Bone marrow aspirate smear.
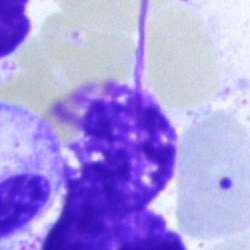

Classification: artifact.